Bone marrow smear — 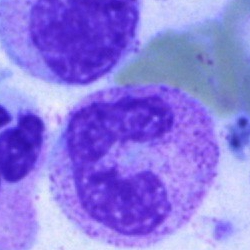 Cell at the center identified as a polymorphonuclear neutrophil.